Cell of interest centered in the field. Bone marrow smear. Brightfield, 40× oil-immersion objective.
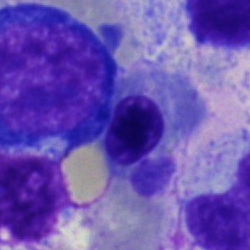Morphological class: proerythroblast.